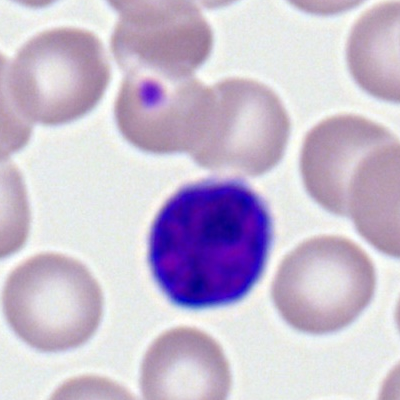

Classification: lymphocyte.